Brightfield, 40× oil-immersion objective. Pappenheim-stained. Bone marrow smear
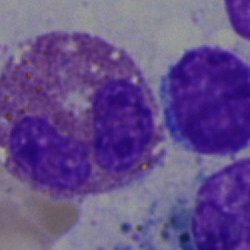 Morphology → eosinophil.